Bone marrow smear. 250×250. Cell of interest centered in the field: 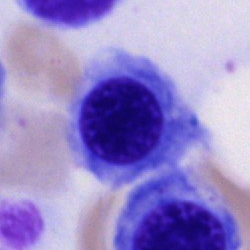

Q: Which cell type is shown here?
A: Erythroblast.